Brightfield, 100× oil-immersion objective; peripheral blood film: 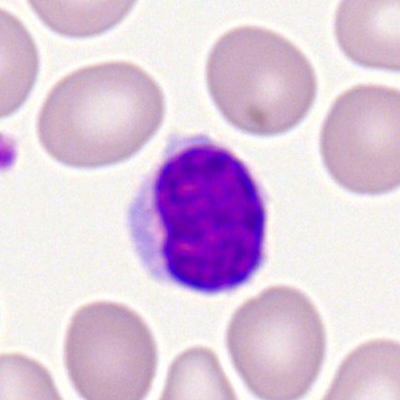

Specimen: peripheral blood smear.
Cell: lymphocyte.
Lineage: lymphoid.